MGG-stained; bone marrow aspirate smear: 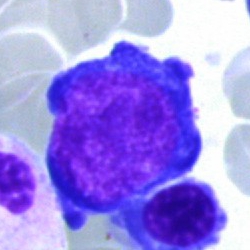
Specimen: bone marrow smear.
Classification: nucleated red blood cell.